Peripheral blood smear — 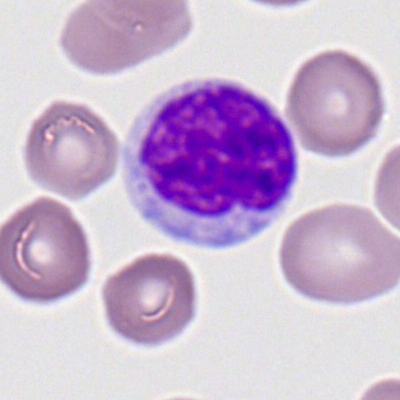 Showing a lymphocyte.